Bone marrow smear — 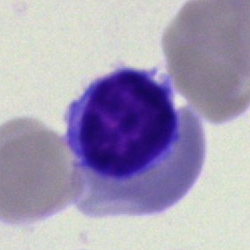{"cell_type": "nucleated red cell"}